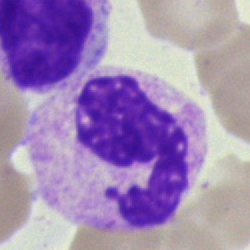
Morphology → neutrophil (segmented).